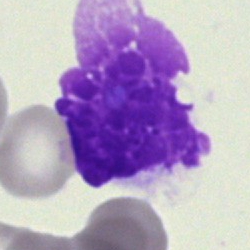
The cell shown is an artifact.